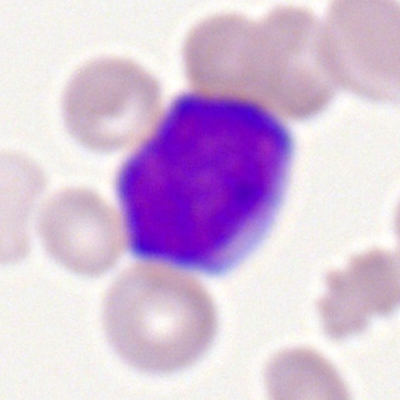Morphology consistent with a myeloblast.